Bone marrow aspirate smear; image size 250×250; Pappenheim-stained
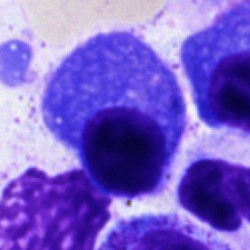The cell is plasmacyte.